Single-cell crop; bone marrow smear: 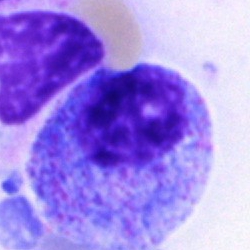
Morphological class — progranulocyte.